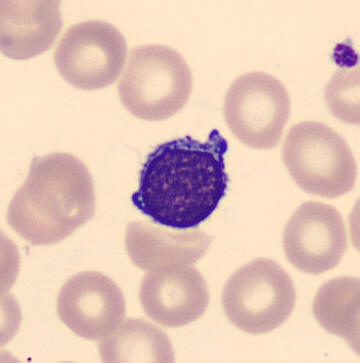 Image: Peripheral blood film · image size 360×363.

Morphology consistent with a lymphocyte.